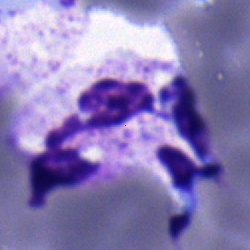
The cell type is polymorphonuclear neutrophil.